Bone marrow aspirate smear; 40× objective, oil immersion; May-Grünwald-Giemsa stain
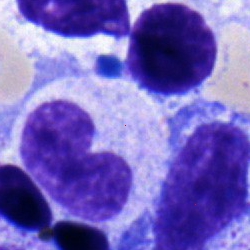

Specimen: bone marrow aspirate smear.
Classification: metamyelocyte.